Bone marrow aspirate smear. 250 by 250 pixels.
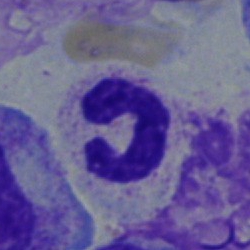Morphology → band neutrophil.